Bone marrow aspirate smear · brightfield microscopy, 40× oil immersion: 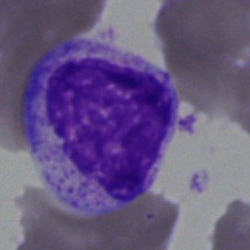
Q: What type of cell is this?
A: Myelocyte.